Bone marrow smear.
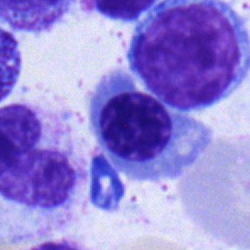Q: What is the morphological classification of this cell?
A: A nucleated red blood cell.